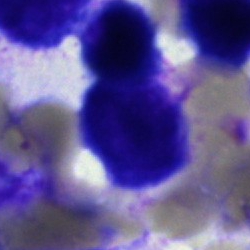 Bone marrow aspirate smear, cell at the center — artefact.